Bone marrow smear
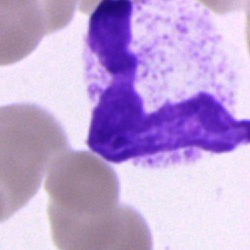Morphology — segmented neutrophil.